Peripheral blood smear:
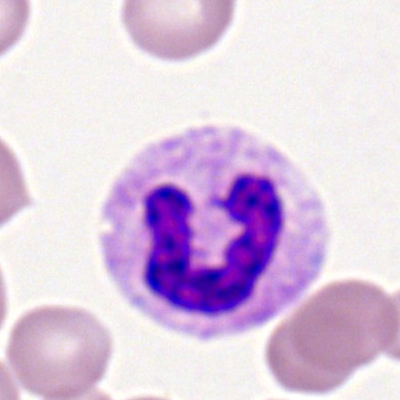

Impression — neutrophil (segmented).